Bone marrow smear
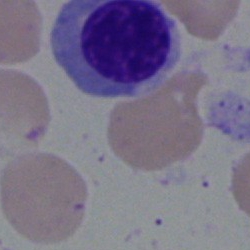
This is a nucleated red cell.